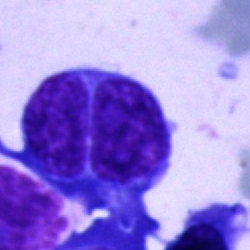Impression — blast.